Bone marrow aspirate smear:
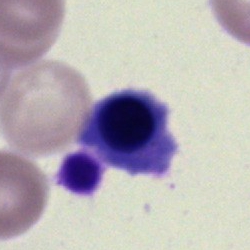 Showing a nucleated red blood cell.